Bone marrow aspirate smear — 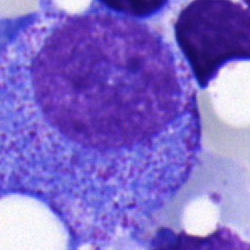 {"cell_type": "progranulocyte", "lineage": "myeloid"}